Bone marrow smear
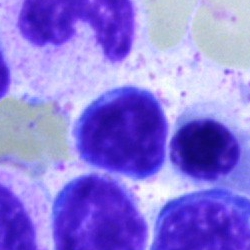Morphological class — lymphocyte.